Bone marrow smear:
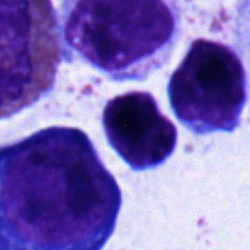Morphology consistent with a lymphocyte.